Brightfield, 40× oil-immersion objective · bone marrow smear — 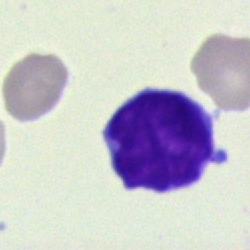
Morphology consistent with a lymphocyte.